May-Grünwald-Giemsa/Pappenheim stain; bone marrow smear; 250×250 px: 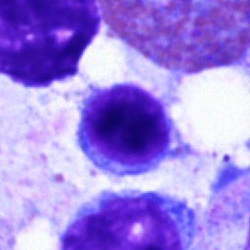 The cell shown is a lymphocyte.